Bone marrow smear — 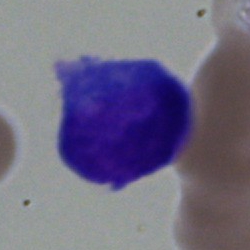

Morphological class: blast.